Bone marrow smear: 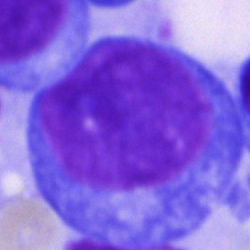
Cell at the center identified as a blast.